Bone marrow aspirate smear; MGG-stained.
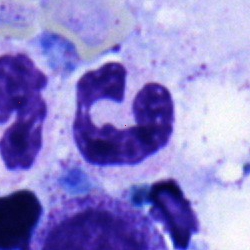

The morphological class is neutrophil (segmented).